250×250 · bone marrow smear
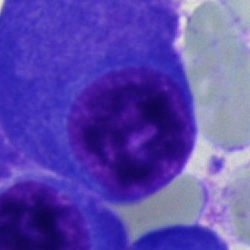 The cell is plasmacyte.